Bone marrow aspirate smear:
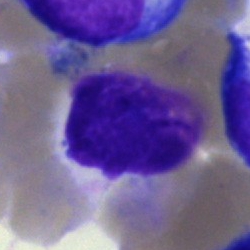

Morphological class = artefact.